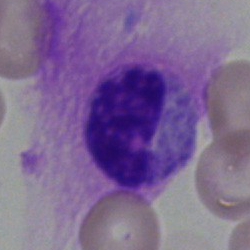 Q: What is shown here?
A: This is a neutrophil (segmented).